Peripheral blood smear. 400×400
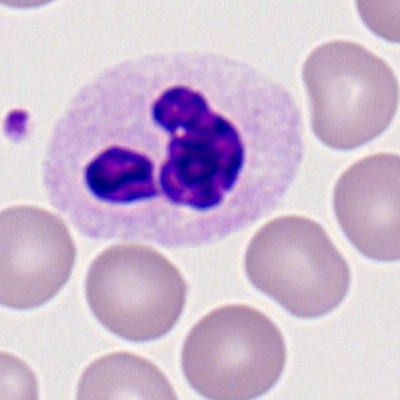 Morphology — segmented neutrophil.